Bone marrow smear:
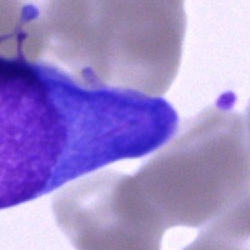 The morphological class is blast.